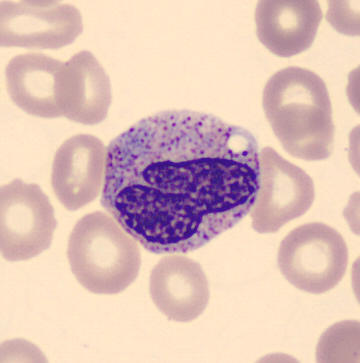MGG-stained · peripheral blood smear.

Cell type — metamyelocyte.